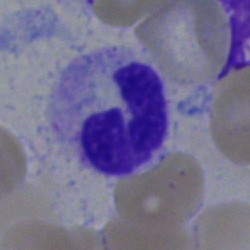
Impression → neutrophil (band).